May-Grünwald-Giemsa stain · bone marrow smear:
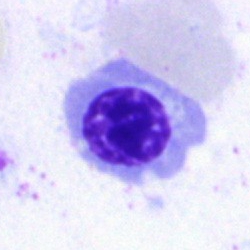The cell is normoblast.